Bone marrow aspirate smear:
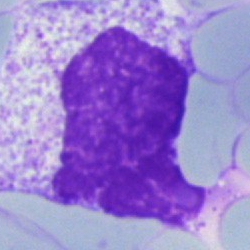
The cell is artefact.